Romanowsky-stained; 400×400 px; peripheral blood film
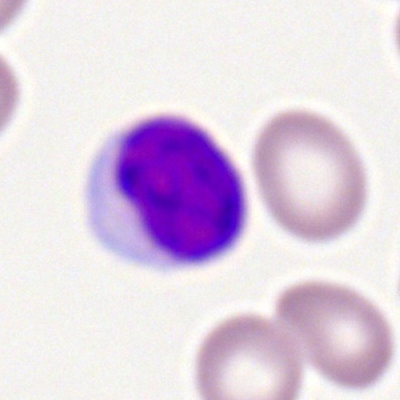Typical lymphocyte.